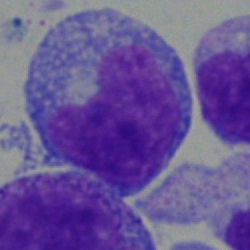
Classification = blast.